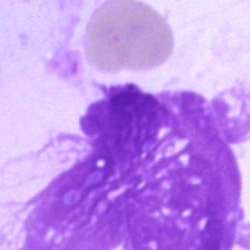 Q: What is shown here?
A: An artefact.